May-Grünwald-Giemsa/Pappenheim stain. Bone marrow aspirate smear.
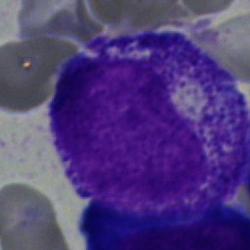 Q: What is shown here?
A: It is a progranulocyte.